400×400 px. Peripheral blood film:
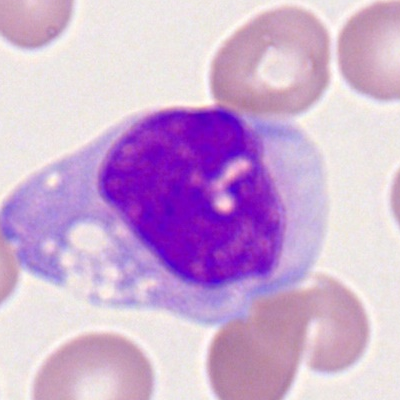A monocyte.